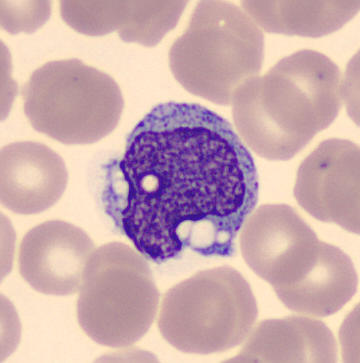Q: Which cell type is shown here?
A: Monocyte. Peripheral blood film.